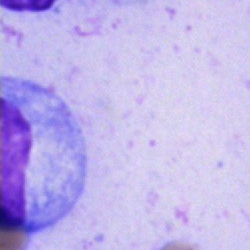

Bone marrow smear showing an unidentifiable cell.